Bone marrow smear.
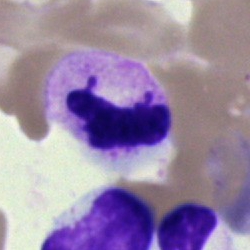

Classification = segmented neutrophil.